Bone marrow smear.
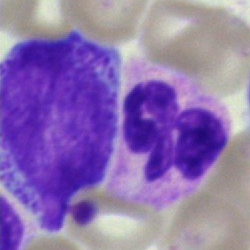Showing a segmented neutrophil.